Bone marrow smear
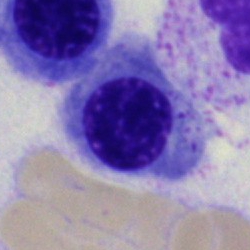
Cell: normoblast.